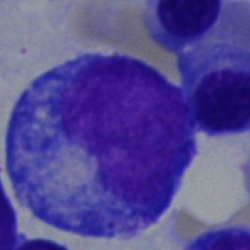

Q: Identify the cell.
A: Promyelocyte.